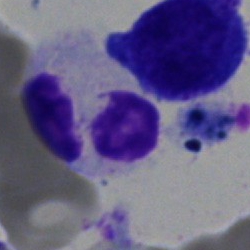
Specimen: bone marrow smear.
Cell: artifact.